Cell of interest centered in the field. Bone marrow aspirate smear. MGG-stained — 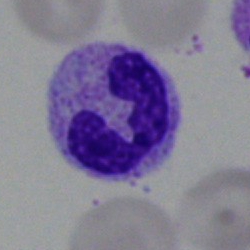The cell is polymorphonuclear neutrophil.